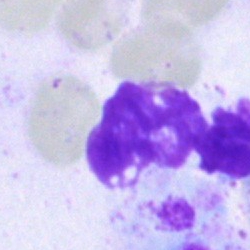
Q: What is shown here?
A: Artifact.